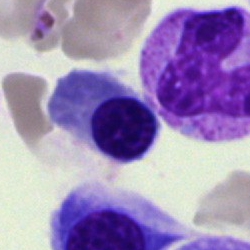

A nucleated red blood cell.